Bone marrow aspirate smear.
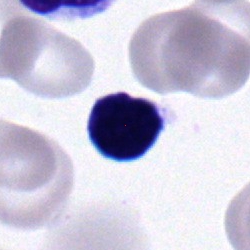 The cell is lymphocyte.